Single-cell crop; bone marrow aspirate smear; MGG-stained — 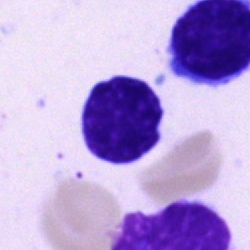Q: Identify the cell.
A: A lymphocyte.